Bone marrow smear: 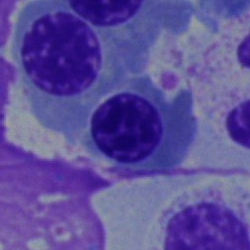

The classification is nucleated red blood cell.